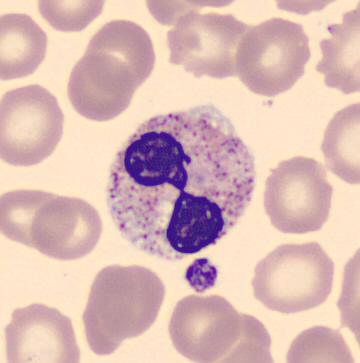
Q: What type of cell is this?
A: This is a polymorphonuclear neutrophil.

Image: Peripheral blood film · image size 360×363.